Bone marrow smear; 250 by 250 pixels — 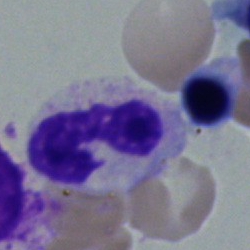
This is a neutrophil (segmented).